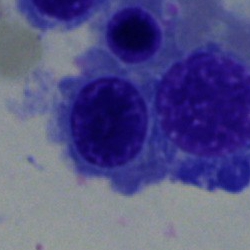

Specimen: bone marrow smear.
Morphological class: normoblast.
Lineage: erythroid.